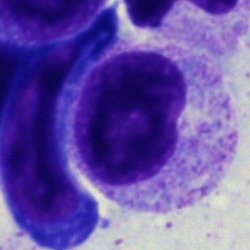 Q: What is shown here?
A: It is a metamyelocyte.